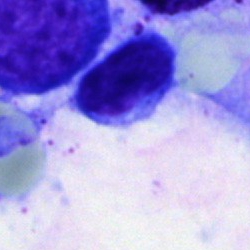

Morphology consistent with an artifact.